MGG-stained · cell of interest centered in the field · bone marrow smear — 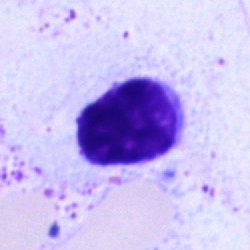

Cell type — lymphocyte.